Bone marrow aspirate smear — 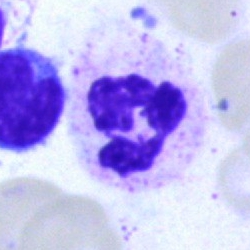
Specimen: bone marrow aspirate smear.
Morphological class: polymorphonuclear neutrophil.
Lineage: myeloid.